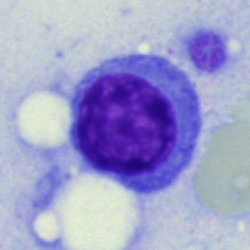
Q: What is the morphological classification of this cell?
A: Lymphocyte.